Bone marrow aspirate smear; 250 by 250 pixels; brightfield, 40× oil-immersion objective — 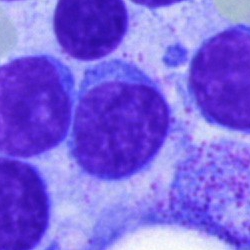

Impression — lymphocyte.